40× oil immersion; Pappenheim-stained; bone marrow aspirate smear
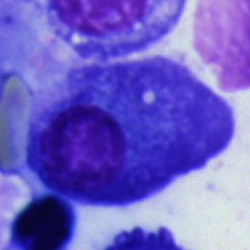 A plasmacyte.